Bone marrow smear — 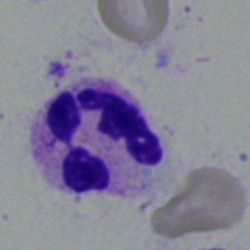
Classification = neutrophil (segmented).